Peripheral blood smear: 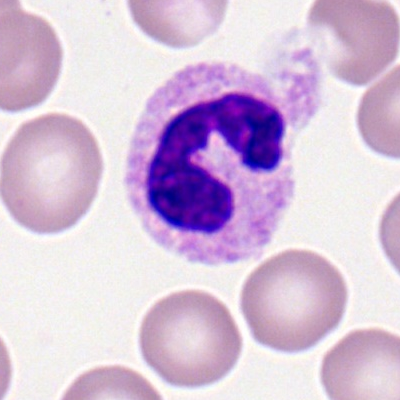 Morphological class = segmented neutrophil.